Cropped around one cell. Peripheral blood film: 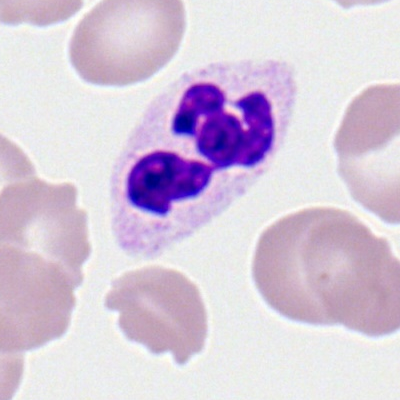 Morphology consistent with a polymorphonuclear neutrophil.